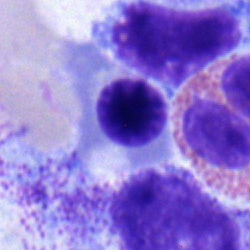Impression → erythroblast.